Bone marrow aspirate smear — 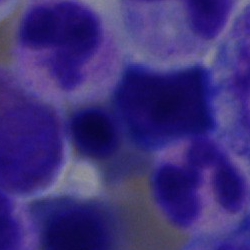Cell type — erythroblast.